Bone marrow aspirate smear.
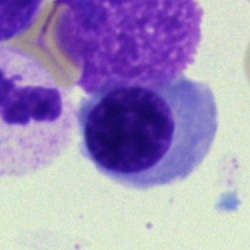This is a normoblast.